Bone marrow aspirate smear. 40× objective, oil immersion. Cell of interest centered in the field — 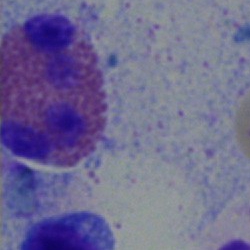Classification: eosinophilic granulocyte.